Bone marrow smear:
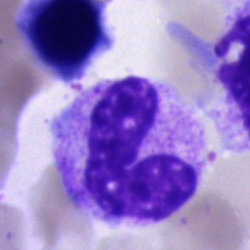Q: What is the morphological classification of this cell?
A: Band-form neutrophil.